Bone marrow smear · single-cell crop · MGG-stained
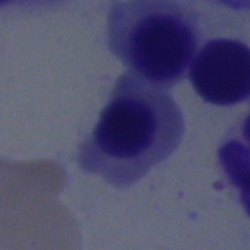 This is a nucleated red cell.